Romanowsky-stained. Peripheral blood smear:
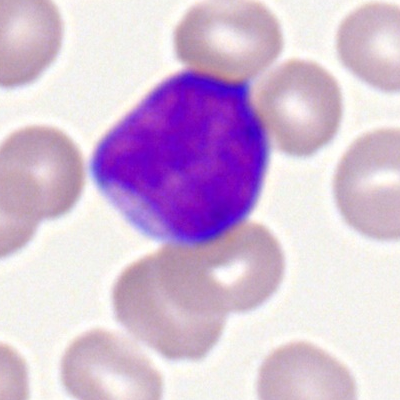Specimen: peripheral blood smear.
Classification: myeloblast.